Bone marrow aspirate smear
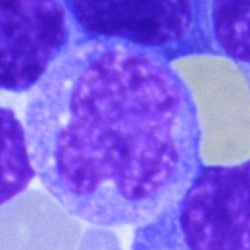Morphological class = monocyte.